Brightfield microscopy, 40× oil immersion. Single-cell crop. Bone marrow aspirate smear:
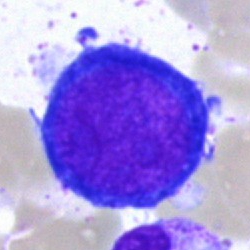
The cell shown is a proerythroblast.